Bone marrow smear; May-Grünwald-Giemsa/Pappenheim stain; 250×250 px: 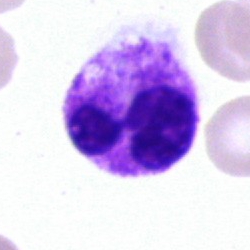

Q: What type of cell is this?
A: It is a neutrophil (segmented).